Bone marrow smear.
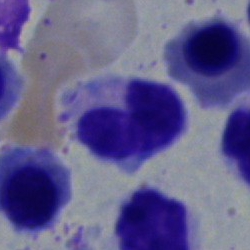
Q: What is the morphological classification of this cell?
A: This is a metamyelocyte.